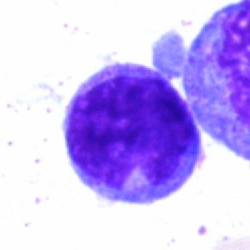 Q: What type of cell is this?
A: This is a lymphocyte.